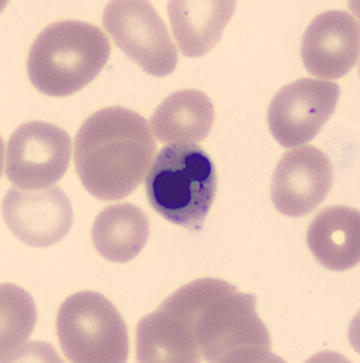
Peripheral blood film. Cropped around one cell. 360 by 363 pixels. Morphology — erythroblast.